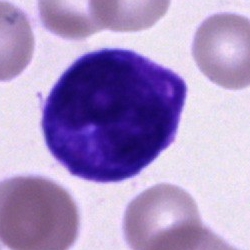
This is an unidentifiable cell.